Bone marrow smear.
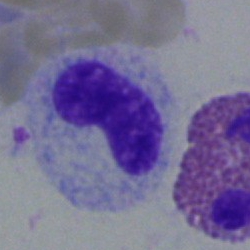 Specimen: bone marrow aspirate smear.
Classification: stab cell.
Lineage: myeloid.